Bone marrow aspirate smear.
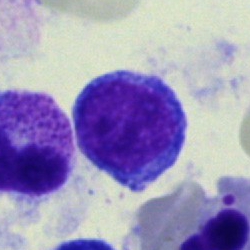
{"cell_type": "lymphocyte"}